Bone marrow smear:
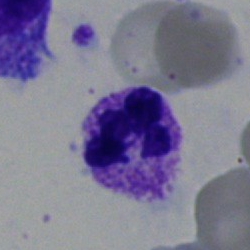

A segmented neutrophil.